Bone marrow smear — 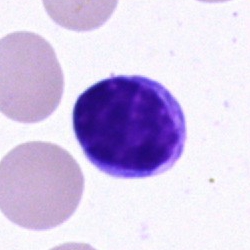
A lymphocyte.